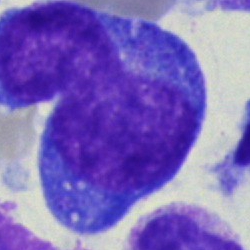Q: What type of cell is this?
A: It is a blast cell.